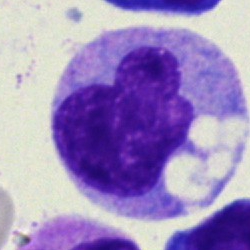

Impression → monocyte.